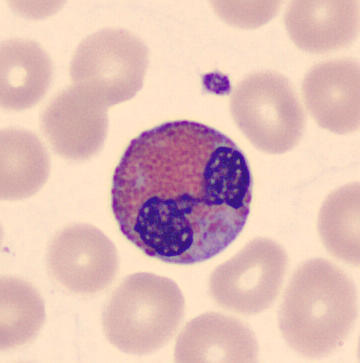

Morphology consistent with an eosinophil.